Bone marrow aspirate smear · field centered on one cell:
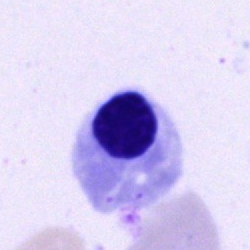 This is a nucleated red blood cell.